Bone marrow aspirate smear · May-Grünwald-Giemsa/Pappenheim stain — 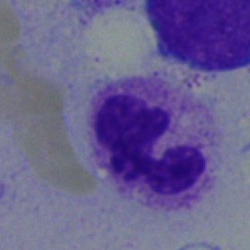The classification is neutrophil (segmented).